Peripheral blood smear. Field centered on one cell: 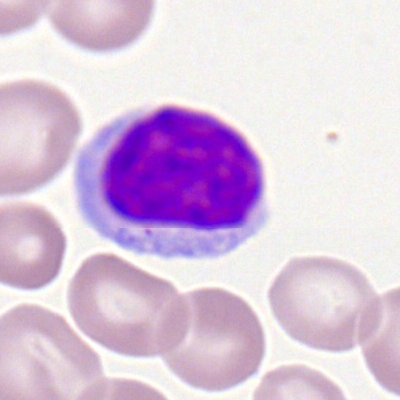 Specimen: peripheral blood smear.
Cell: typical lymphocyte.